Cell of interest centered in the field · bone marrow smear
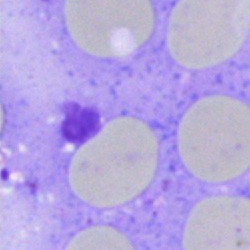Artifact.